Brightfield microscopy, 40× oil immersion; cropped around one cell; bone marrow aspirate smear:
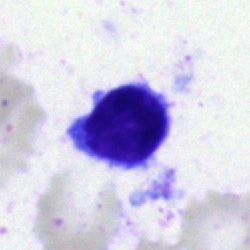
Cell: lymphocyte.